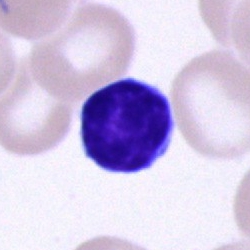 Q: What type of cell is this?
A: It is a lymphocyte.